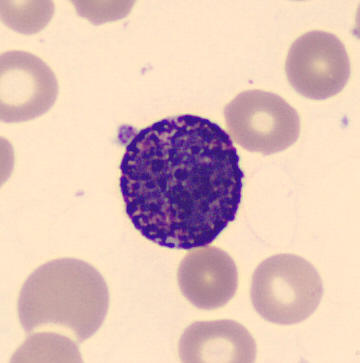The cell type is basophilic granulocyte. Acquisition: Field centered on one cell · peripheral blood film.